Bone marrow aspirate smear
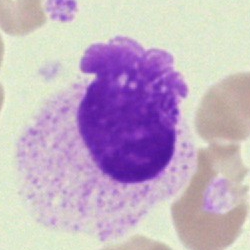

This is an unidentifiable cell.